Peripheral blood film; Romanowsky-type stain; 400×400 px.
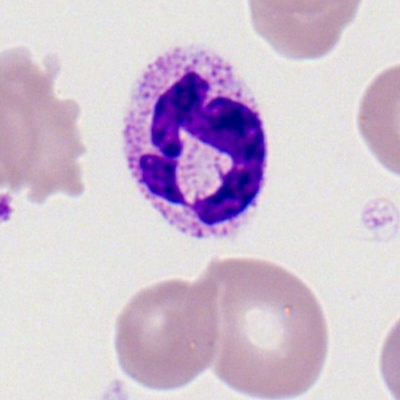 The cell shown is a polymorphonuclear neutrophil.